Bone marrow aspirate smear; brightfield microscopy, 40× oil immersion: 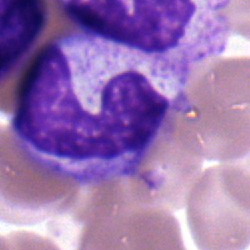Classification — neutrophil (band).